Bone marrow aspirate smear.
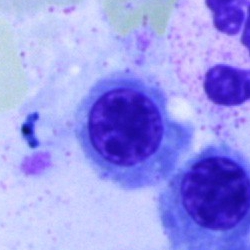Q: What cell is this?
A: It is a nucleated red blood cell.